Bone marrow smear
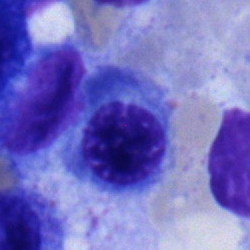
This is a nucleated red blood cell.